Bone marrow aspirate smear: 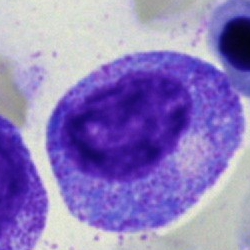
Morphology consistent with a promyelocyte.